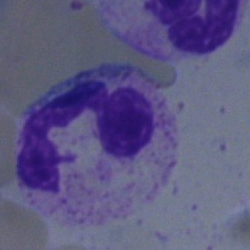 Impression → segmented neutrophil.